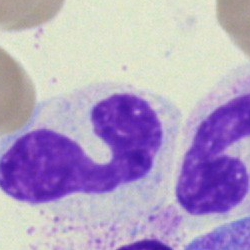

Showing a polymorphonuclear neutrophil.